Bone marrow aspirate smear: 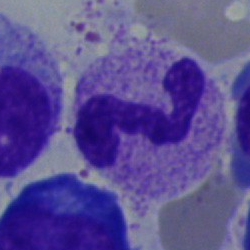

Q: What is the morphological classification of this cell?
A: This is a polymorphonuclear neutrophil.